Bone marrow smear. Cropped around one cell: 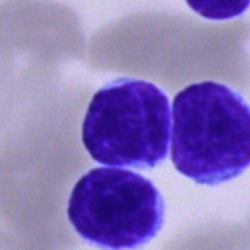Q: Identify the cell.
A: Lymphocyte.